Bone marrow smear; brightfield microscopy, 40× oil immersion
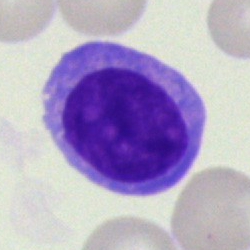
Specimen: bone marrow aspirate smear.
Cell: lymphocyte.
Lineage: lymphoid.